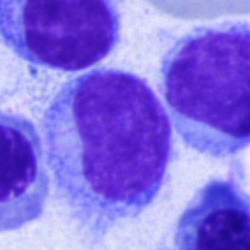

Bone marrow aspirate smear, cell at the center — hairy cell.